MGG-stained. Bone marrow aspirate smear. Cell of interest centered in the field:
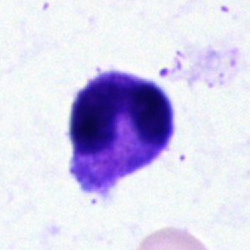
Specimen: bone marrow aspirate smear.
Morphological class: stab cell.
Lineage: myeloid.